Bone marrow aspirate smear. 250×250 — 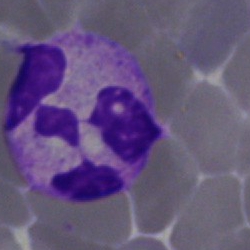 The classification is neutrophil (segmented).